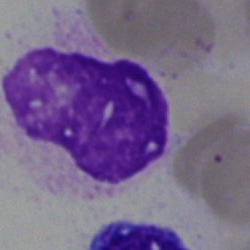 Impression → artefact.